Bone marrow smear.
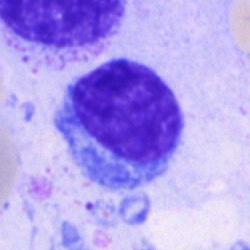
Morphology → lymphocyte.